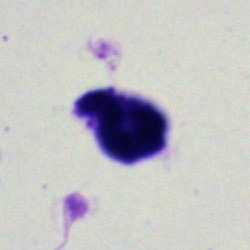
The cell shown is an artifact.